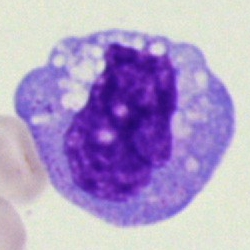 Cell: monocyte.